Bone marrow aspirate smear — 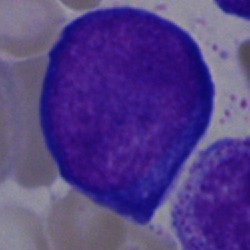 This is a pronormoblast.